Bone marrow aspirate smear:
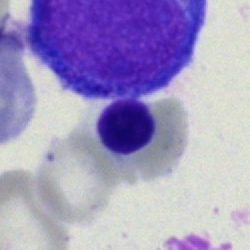Q: What cell is this?
A: It is a nucleated red cell.